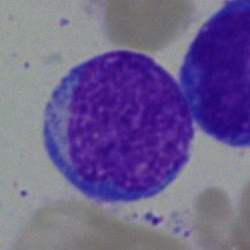The cell is blast cell.